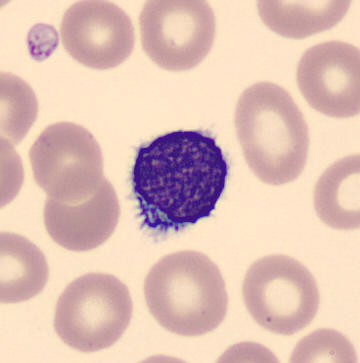

The classification is lymphocyte.
Image: Peripheral blood film.